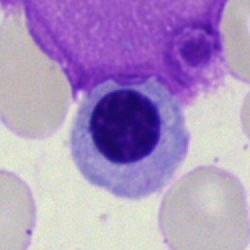Q: What type of cell is this?
A: A nucleated red blood cell.